Bone marrow aspirate smear: 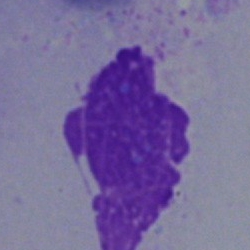Specimen: bone marrow aspirate smear.
Cell type: artefact.